Peripheral blood smear — 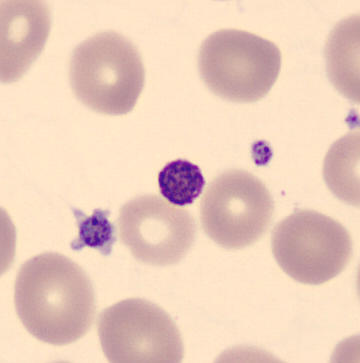Specimen: peripheral blood smear.
Morphological class: platelet.